Bone marrow aspirate smear.
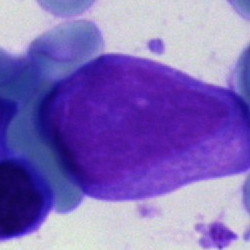Morphological class — blast.